Bone marrow aspirate smear — 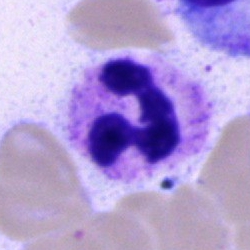

Morphology → neutrophil (segmented).